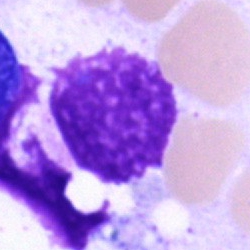Cell: artefact.